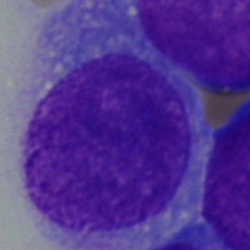Single-cell crop from a bone marrow smear: blast cell.